Bone marrow smear: 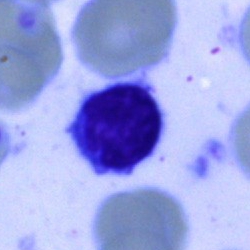Specimen: bone marrow aspirate smear.
Classification: lymphocyte.
Lineage: lymphoid.